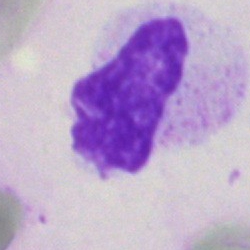

Classification — artifact.